Cropped around one cell · bone marrow smear: 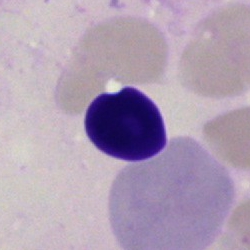 Morphology → artifact.